Bone marrow aspirate smear:
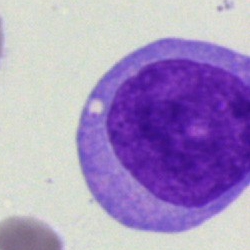

Showing a blast cell.